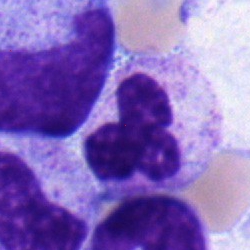{"cell_type": "neutrophil (segmented)"}